Bone marrow aspirate smear; May-Grünwald-Giemsa/Pappenheim stain — 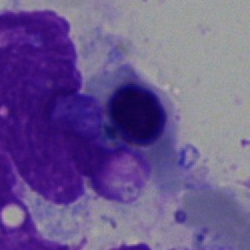
Cell — normoblast.